Romanowsky stain · peripheral blood smear — 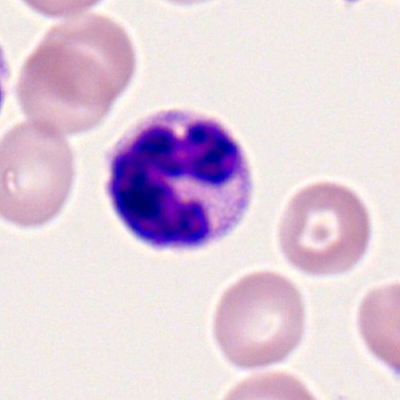

Morphological class — segmented neutrophil.